40× oil immersion. 250 by 250 pixels. Bone marrow smear.
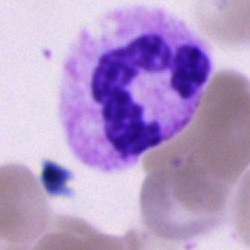 The cell is polymorphonuclear neutrophil.